Bone marrow smear.
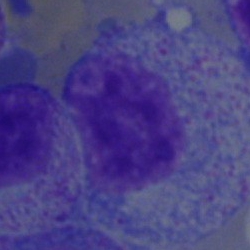 The cell shown is a myelocyte.